Bone marrow aspirate smear. MGG-stained
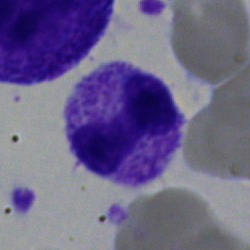
Q: Identify the cell.
A: A neutrophil (segmented).